Bone marrow aspirate smear:
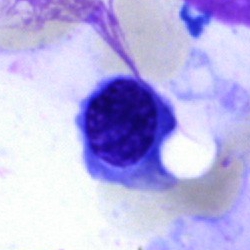

The cell is erythroblast.